Bone marrow aspirate smear; May-Grünwald-Giemsa/Pappenheim stain; brightfield, 40× oil-immersion objective: 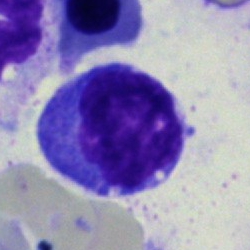 Morphology — plasmacyte.